Bone marrow aspirate smear: 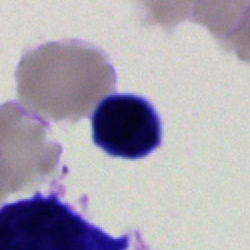Cell: artefact.